Bone marrow smear:
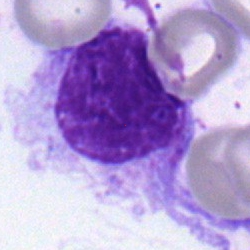
Q: What is the morphological classification of this cell?
A: A myelocyte.